Bone marrow aspirate smear:
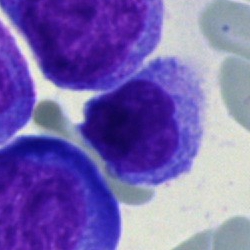
Lymphocyte.